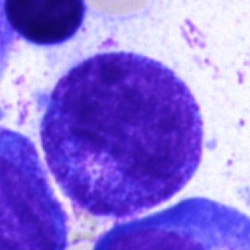 A progranulocyte.